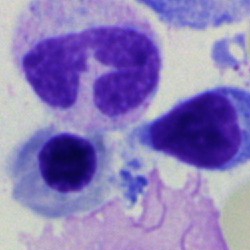Q: What cell is this?
A: This is an erythroblast.